250 by 250 pixels; bone marrow aspirate smear: 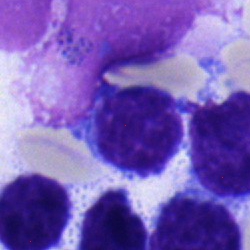Q: Identify the cell.
A: A lymphocyte.